Bone marrow smear — 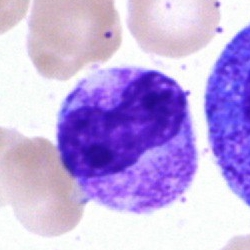Classification = band neutrophil.